Bone marrow aspirate smear: 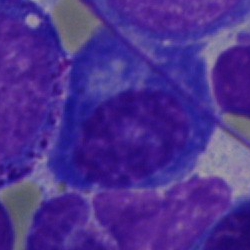 Classification — plasma cell.